250 by 250 pixels. Bone marrow aspirate smear — 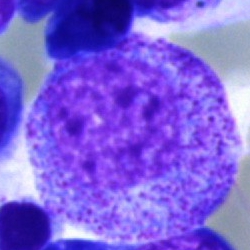 This is a myelocyte.